Bone marrow aspirate smear: 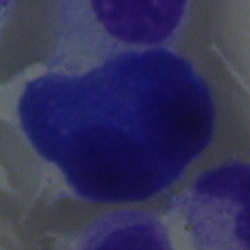

Plasma cell.